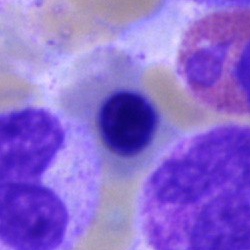
Specimen: bone marrow aspirate smear.
Cell type: normoblast.
Lineage: erythroid.